Bone marrow smear — 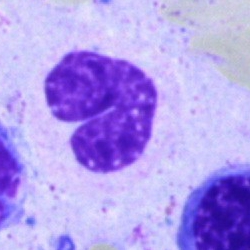 Specimen: bone marrow aspirate smear.
Morphological class: band-form neutrophil.
Lineage: myeloid.